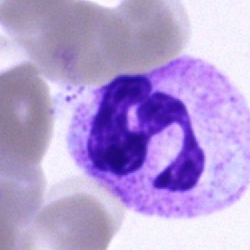

Morphological class: segmented neutrophil.